Cell of interest centered in the field; bone marrow aspirate smear; 40× objective, oil immersion: 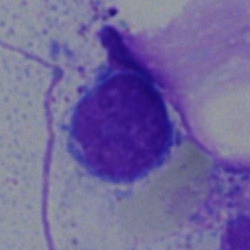 Q: What is the morphological classification of this cell?
A: A lymphocyte.